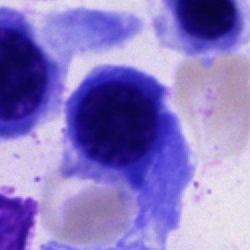

A plasma cell.